Bone marrow aspirate smear: 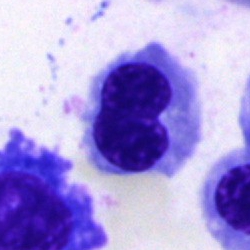
Erythroblast.